Bone marrow smear · MGG-stained.
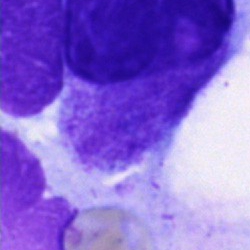
Q: What is shown here?
A: Artifact.